Bone marrow smear · May-Grünwald-Giemsa stain
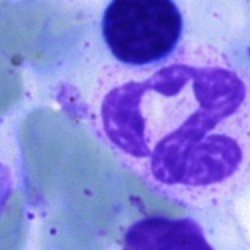
Cell = segmented neutrophil.